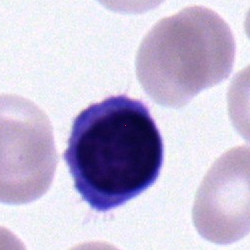
The cell is lymphocyte.